Peripheral blood smear
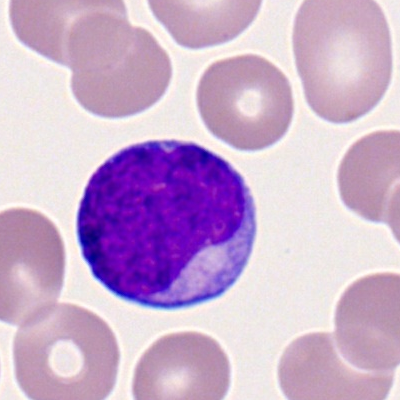 Classification: myeloid blast.